Cell of interest centered in the field. Image size 250×250. Bone marrow aspirate smear — 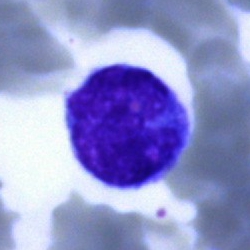

Cell at the center identified as a lymphocyte.